Bone marrow aspirate smear · May-Grünwald-Giemsa stain.
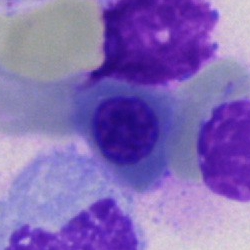 Impression — nucleated red blood cell.